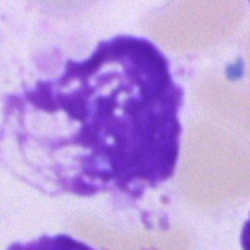 Showing an artefact.